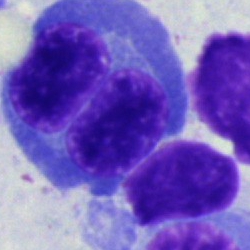{"cell_type": "plasma cell"}